Peripheral blood film.
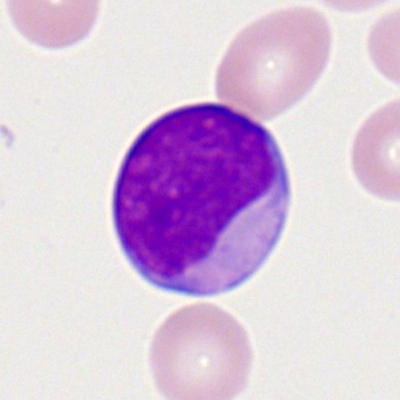 Cell — myeloblast.